Bone marrow aspirate smear
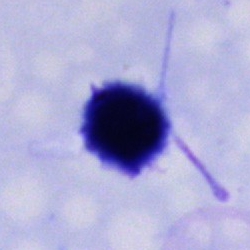

Unidentifiable cell.